Bone marrow aspirate smear · single-cell crop · May-Grünwald-Giemsa stain
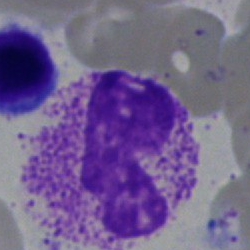
An artefact.